Brightfield, 40× oil-immersion objective. Bone marrow aspirate smear:
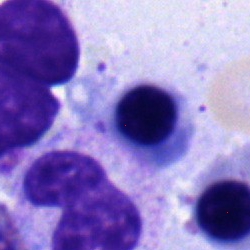

Classification — nucleated red cell.